Bone marrow aspirate smear — 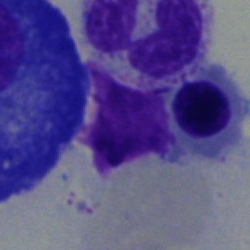
Cell — nucleated red cell.